Bone marrow smear; field centered on one cell:
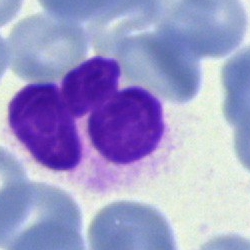
Cell at the center identified as a polymorphonuclear neutrophil.